Bone marrow smear: 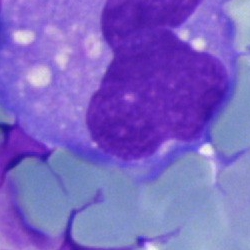 The cell is monocyte.